Bone marrow aspirate smear.
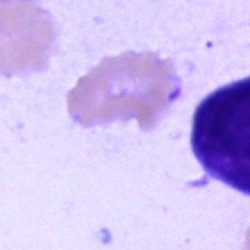
Cell type: artifact.